Bone marrow smear.
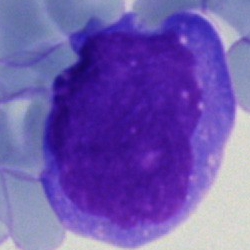 The cell is blast cell.